Image size 250×250 · field centered on one cell · bone marrow aspirate smear.
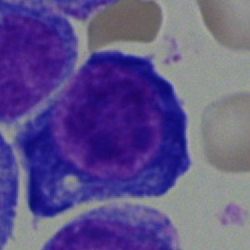{"cell_type": "pronormoblast"}